Bone marrow smear
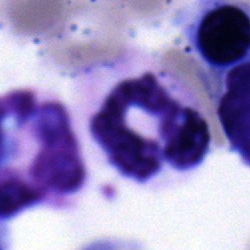
Q: What is shown here?
A: Polymorphonuclear neutrophil.